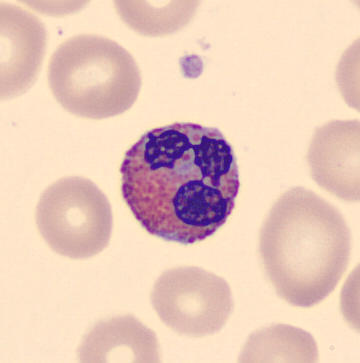

Eosinophil.